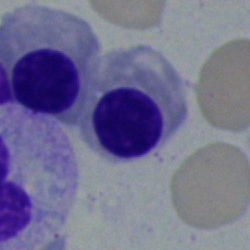 A nucleated red blood cell on a bone marrow smear.